Peripheral blood film: 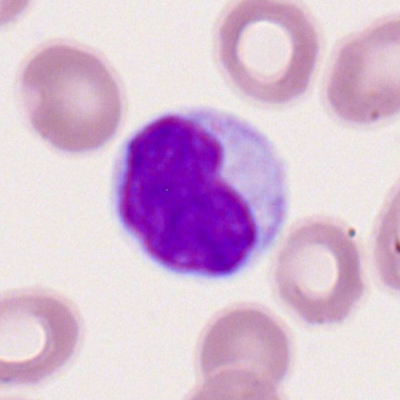 The cell shown is a lymphocyte.